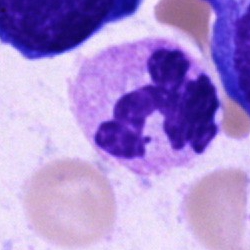
{"cell_type": "segmented neutrophil"}